Bone marrow smear. MGG-stained. Cell of interest centered in the field — 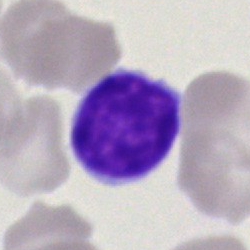Morphology consistent with a lymphocyte.